Bone marrow smear: 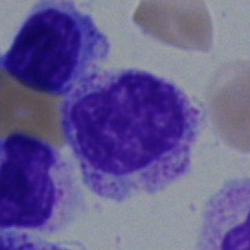

Q: What cell is this?
A: A myelocyte.